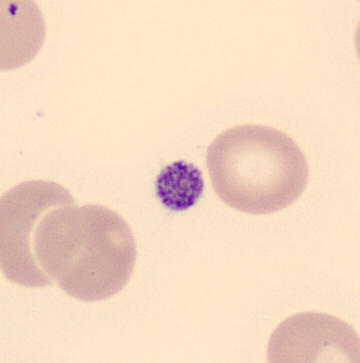

Specimen: peripheral blood smear.
Classification: platelet.